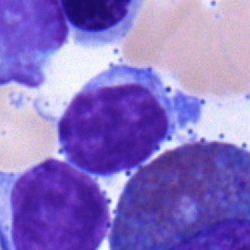Specimen: bone marrow smear.
Cell: lymphocyte.